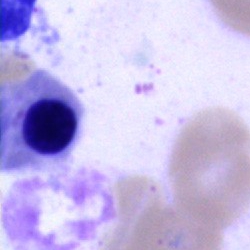

{"cell_type": "nucleated red blood cell", "lineage": "erythroid"}